Bone marrow aspirate smear
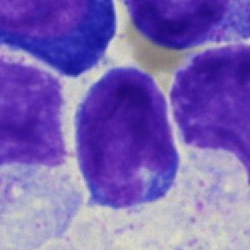 Showing a lymphocyte.